Single-cell crop; 40× objective, oil immersion; bone marrow aspirate smear:
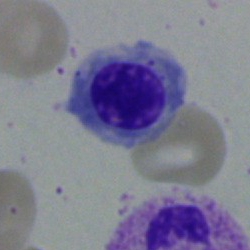This is a nucleated red blood cell.